Bone marrow aspirate smear — 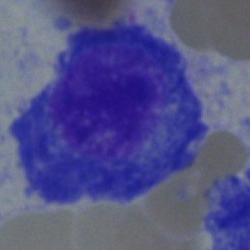
Morphology → plasmacyte.